Bone marrow aspirate smear: 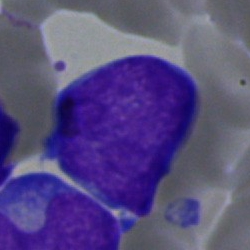Cell — blast.